Bone marrow aspirate smear.
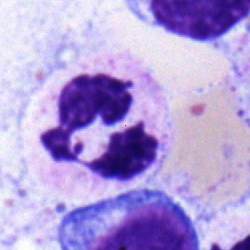
This is a segmented neutrophil.